250 by 250 pixels; bone marrow aspirate smear.
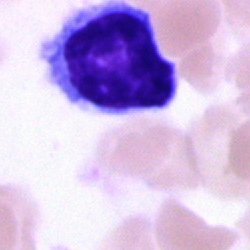
Lymphocyte.